Bone marrow smear; image size 250×250
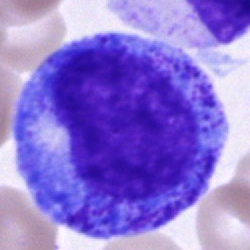
This is a promyelocyte.